Image size 250×250 · single-cell crop · bone marrow smear.
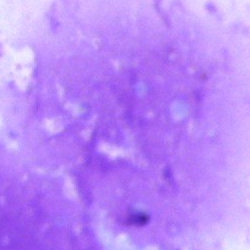An artifact.